Bone marrow aspirate smear; 250 by 250 pixels; field centered on one cell:
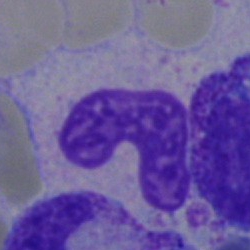

Morphology → stab cell.